Bone marrow smear.
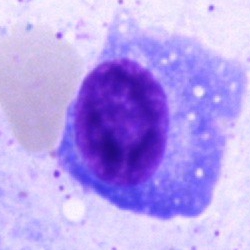
Impression — plasmacyte.